Cropped around one cell. Peripheral blood film.
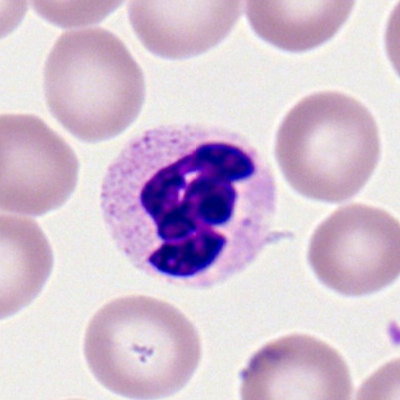
Morphological class: neutrophil (segmented).